Bone marrow smear. Brightfield, 40× oil-immersion objective. 250 by 250 pixels — 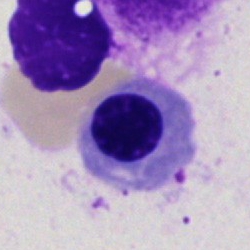

Q: What is the morphological classification of this cell?
A: Nucleated red blood cell.